Bone marrow aspirate smear: 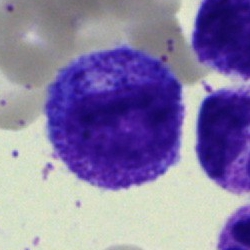Cell at the center identified as a promyelocyte.